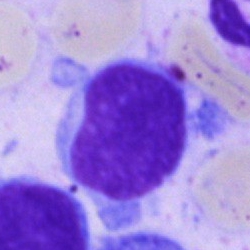 {"cell_type": "blast cell"}